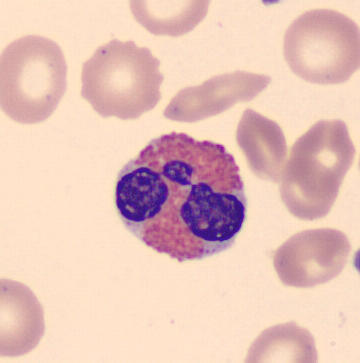
Peripheral blood film. An eosinophil.